Bone marrow aspirate smear: 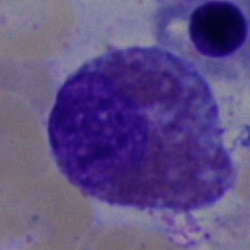

The cell type is eosinophilic granulocyte.